MGG-stained. Bone marrow smear: 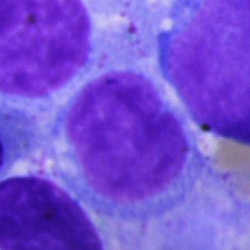 The cell shown is a blast.